Bone marrow smear. Cell of interest centered in the field.
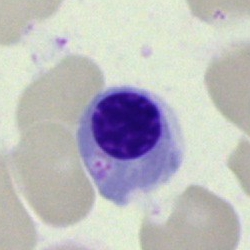Q: What type of cell is this?
A: It is an erythroblast.